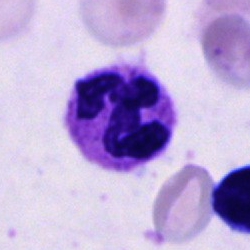

Classification: neutrophil (segmented).